Bone marrow smear. May-Grünwald-Giemsa stain:
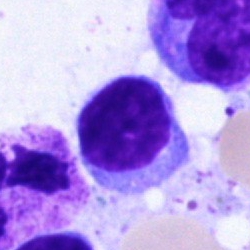Morphology consistent with a lymphocyte.